Bone marrow aspirate smear
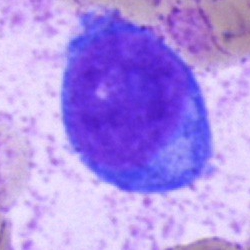
Impression — blast.